Single-cell crop; bone marrow smear — 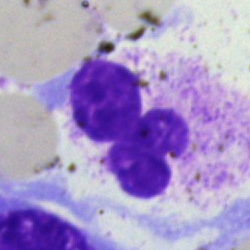 The cell shown is a polymorphonuclear neutrophil.